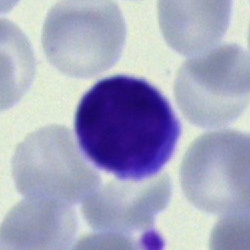

Showing a lymphocyte.